Bone marrow aspirate smear · MGG-stained — 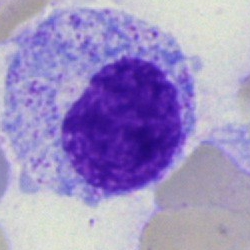Q: What type of cell is this?
A: Promyelocyte.